Bone marrow aspirate smear
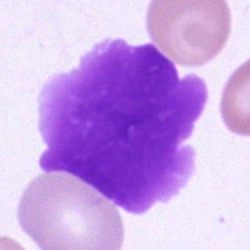

Morphological class — artefact.